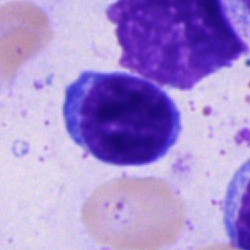
A lymphocyte on a bone marrow smear.